MGG-stained · bone marrow aspirate smear: 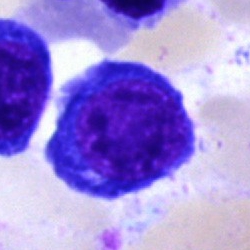
Morphology — nucleated red blood cell.